250 by 250 pixels. Bone marrow aspirate smear. Cropped around one cell: 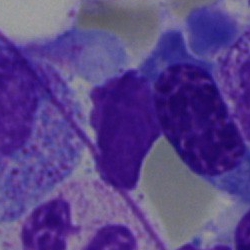
Cell: artifact.